Bone marrow smear · 40× objective, oil immersion — 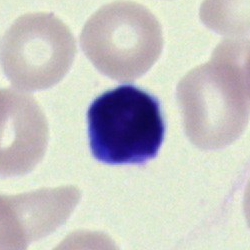

Q: What is the morphological classification of this cell?
A: This is a lymphocyte.